Bone marrow aspirate smear:
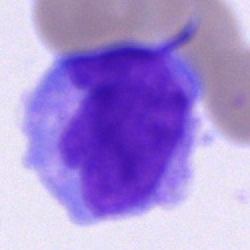Cell type: monocyte.